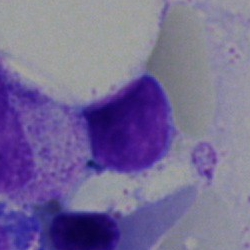

Cell — lymphocyte.